Bone marrow smear; 40× oil immersion; single-cell crop
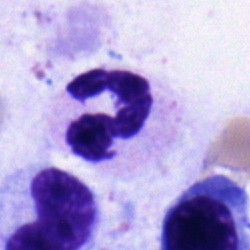
Impression — segmented neutrophil.